Bone marrow smear; brightfield, 40× oil-immersion objective: 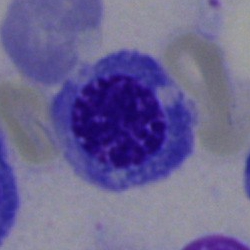
Morphological class — nucleated red blood cell.